Bone marrow aspirate smear. Cropped around one cell. Brightfield, 40× oil-immersion objective.
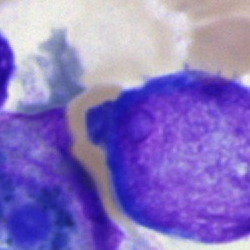
Specimen: bone marrow smear.
Morphological class: blast.